250 by 250 pixels. Brightfield, 40× oil-immersion objective. Bone marrow smear: 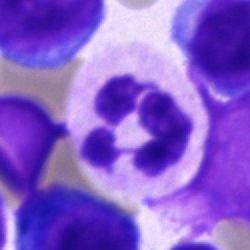
Morphological class — segmented neutrophil.